Pappenheim-stained. 40× objective, oil immersion. Bone marrow aspirate smear:
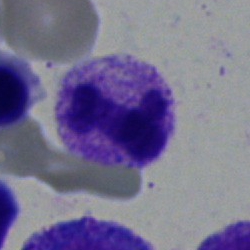
Q: What type of cell is this?
A: A neutrophil (segmented).